250×250 px; bone marrow aspirate smear; Pappenheim-stained:
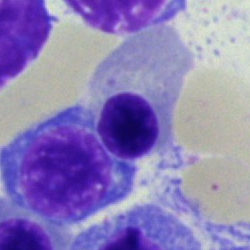Morphological class = nucleated red cell.